Bone marrow aspirate smear. Cropped around one cell:
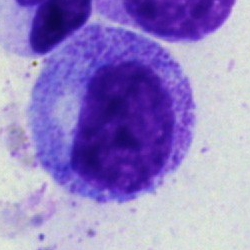 Cell at the center identified as a progranulocyte.